Brightfield microscopy, 40× oil immersion; 250×250; bone marrow smear:
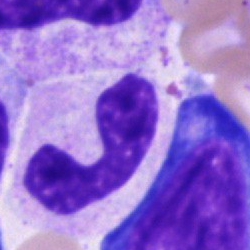
Specimen: bone marrow aspirate smear.
Morphological class: neutrophil (band).
Lineage: myeloid.